Bone marrow smear
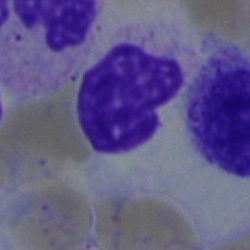
Morphology consistent with a neutrophil (segmented).